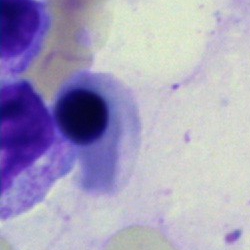

{"cell_type": "nucleated red blood cell", "lineage": "erythroid"}